MGG-stained · bone marrow smear:
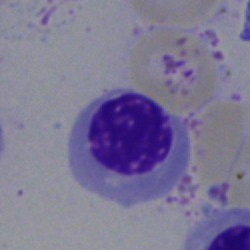 {"cell_type": "normoblast", "lineage": "erythroid"}